May-Grünwald-Giemsa/Pappenheim stain · bone marrow aspirate smear — 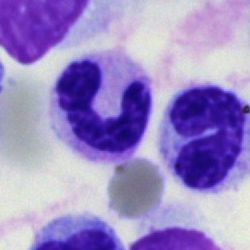

The cell is neutrophil (segmented).